Pappenheim-stained; 40× objective, oil immersion; bone marrow smear.
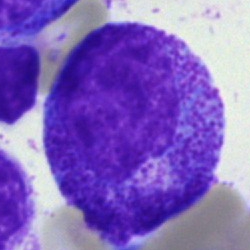 The cell is progranulocyte.